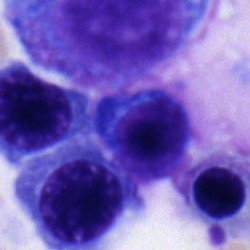This is a lymphocyte.